Cell of interest centered in the field · bone marrow aspirate smear · MGG-stained:
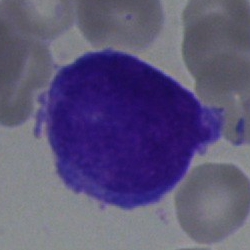 Morphological class: blast cell.